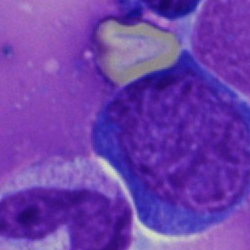A proerythroblast on a bone marrow smear.